Field centered on one cell; 40× objective, oil immersion; bone marrow smear: 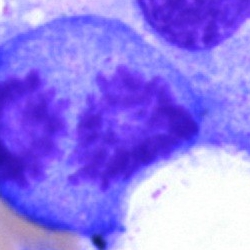

This is a promyelocyte.